Bone marrow aspirate smear:
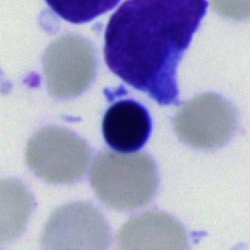 Specimen: bone marrow smear.
Classification: artifact.